Bone marrow aspirate smear
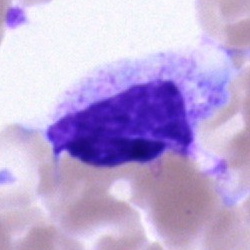

Specimen: bone marrow smear.
Cell type: unidentifiable cell.